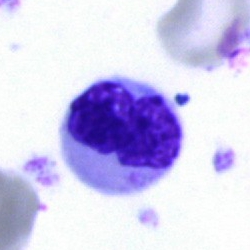

Morphology consistent with a nucleated red cell.